Romanowsky-stained · peripheral blood film: 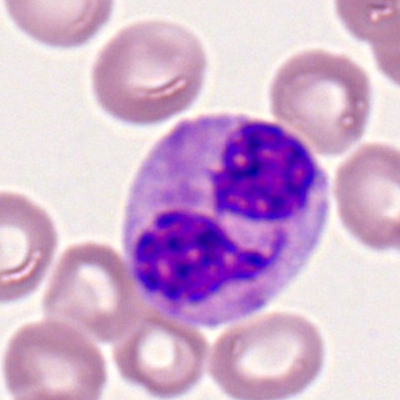

Q: Which cell type is shown here?
A: It is a neutrophil (segmented).